Bone marrow smear — 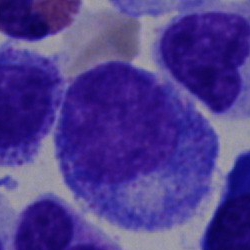

A progranulocyte.